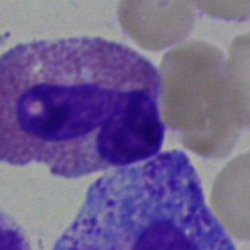

{"cell_type": "eosinophilic granulocyte"}